Bone marrow smear: 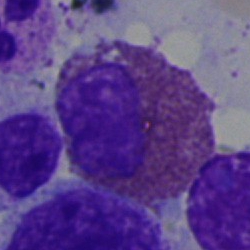

Cell at the center identified as an eosinophil.